Bone marrow aspirate smear:
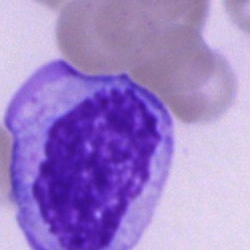

Impression → unidentifiable cell.